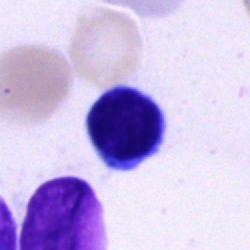 Morphology → lymphocyte.